Bone marrow aspirate smear. MGG-stained — 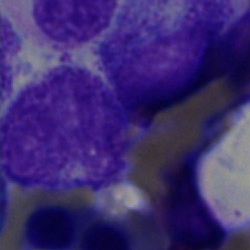Cell = unidentifiable cell.